40× objective, oil immersion · May-Grünwald-Giemsa stain · bone marrow smear.
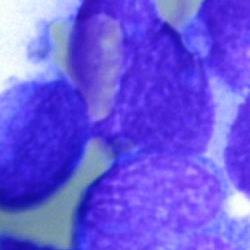 Q: What is shown here?
A: An artifact.